Bone marrow aspirate smear; image size 250×250; 40× objective, oil immersion
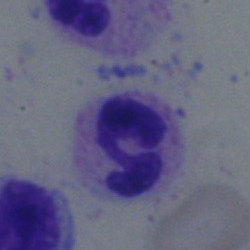Cell = neutrophil (segmented).